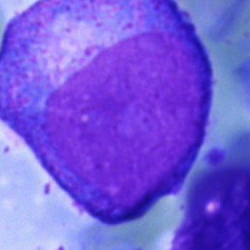

Q: Identify the cell.
A: It is a progranulocyte.